Bone marrow aspirate smear; MGG-stained — 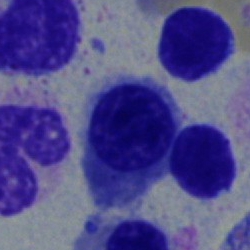 Cell = nucleated red blood cell.